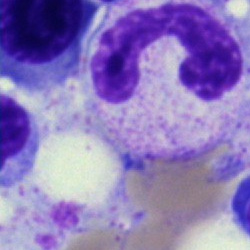
Showing a band-form neutrophil.